Bone marrow aspirate smear: 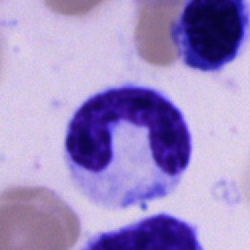

Cell — neutrophil (band).